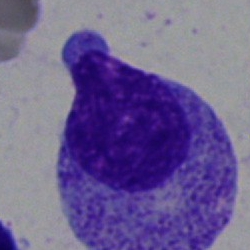
A myelocyte.